Bone marrow aspirate smear · 40× oil immersion · May-Grünwald-Giemsa stain: 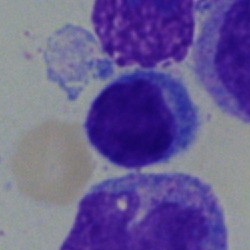
Morphology — lymphocyte.